Peripheral blood smear — 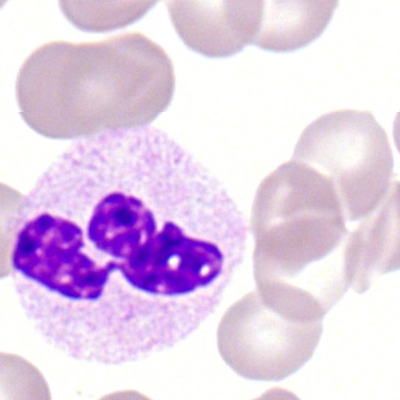
Q: Which cell type is shown here?
A: It is a neutrophil (segmented).